Single-cell crop. Peripheral blood film. 400×400:
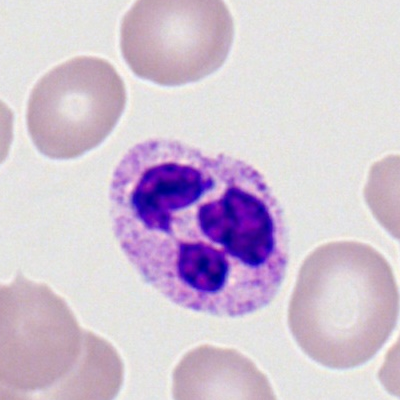The cell shown is a polymorphonuclear neutrophil.